Bone marrow smear. May-Grünwald-Giemsa/Pappenheim stain
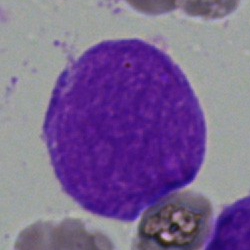

The classification is blast cell.